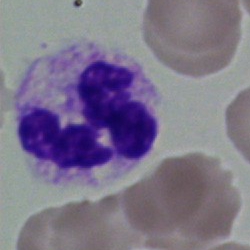Classification = neutrophil (segmented).